Peripheral blood film
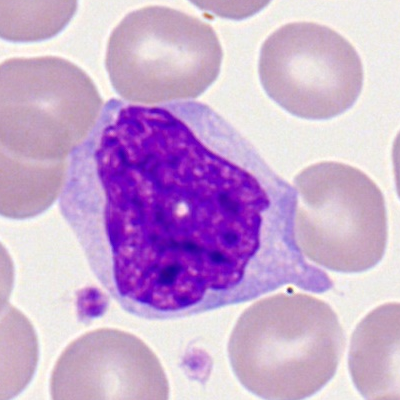
Classification: monocyte.